250×250. Brightfield microscopy, 40× oil immersion. Bone marrow aspirate smear
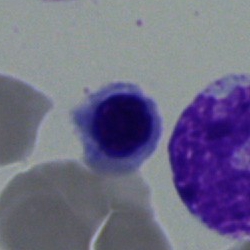 Morphology consistent with a normoblast.